250 by 250 pixels; bone marrow aspirate smear; brightfield microscopy, 40× oil immersion.
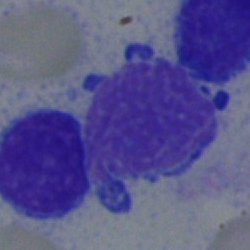Showing a lymphocyte.